Bone marrow smear — 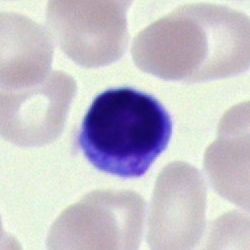 Impression → lymphocyte.